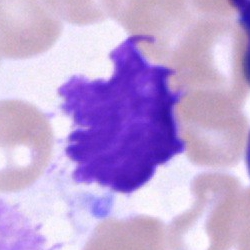 {"cell_type": "artefact"}